Bone marrow aspirate smear: 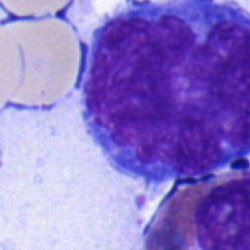Morphology → blast.